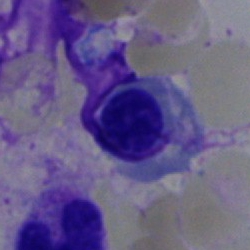The cell type is normoblast.